Bone marrow smear.
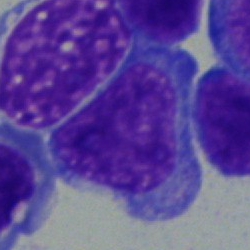

Impression → blast.